Bone marrow smear: 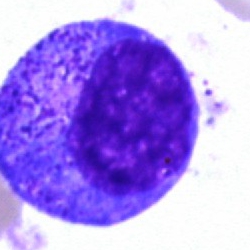Specimen: bone marrow smear.
Morphological class: progranulocyte.
Lineage: myeloid.